Bone marrow aspirate smear — 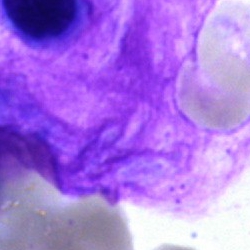

Specimen: bone marrow aspirate smear.
Cell: artefact.